MGG-stained · field centered on one cell · bone marrow aspirate smear — 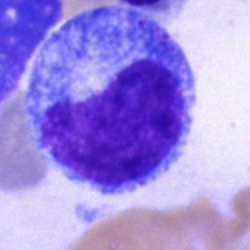
Morphology consistent with a promyelocyte.